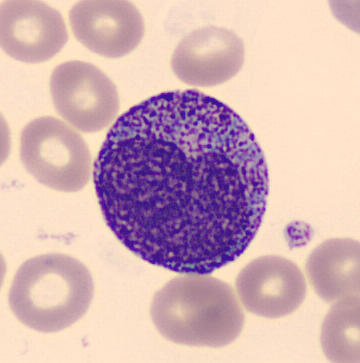Impression — progranulocyte.